Bone marrow smear — 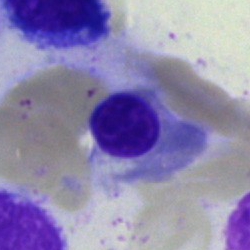 Q: Identify the cell.
A: A normoblast.